Bone marrow aspirate smear
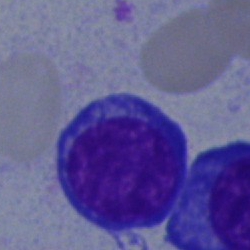
Impression → erythroblast.